Peripheral blood film · cropped around one cell · Romanowsky-stained:
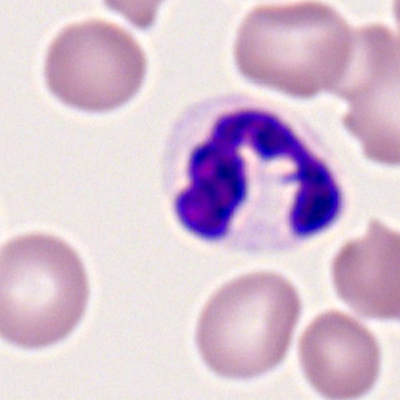

Cell — polymorphonuclear neutrophil.